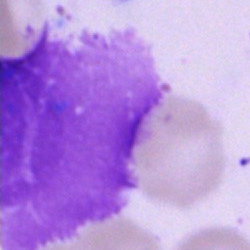 An artefact on a bone marrow smear.